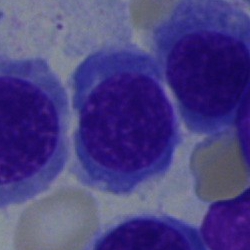

A normoblast on a bone marrow smear.